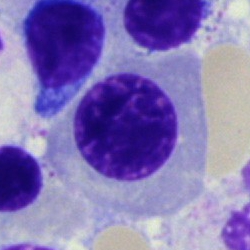 Morphology consistent with a normoblast.